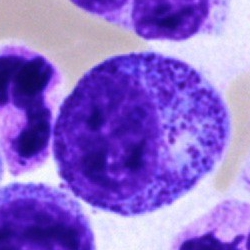

Showing a progranulocyte.